Bone marrow smear
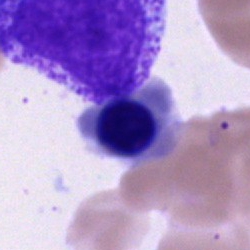 Cell: nucleated red blood cell.